40× objective, oil immersion; bone marrow smear — 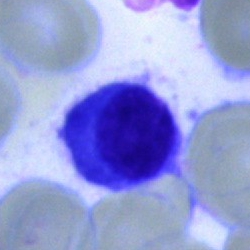

Q: Which cell type is shown here?
A: It is a plasma cell.